Bone marrow smear · 250 by 250 pixels:
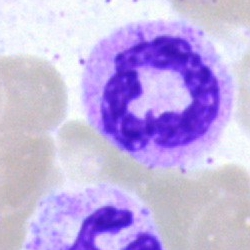Specimen: bone marrow smear.
Cell: segmented neutrophil.